Bone marrow smear
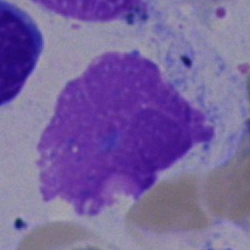 Cell = artifact.